Bone marrow aspirate smear; May-Grünwald-Giemsa stain; 40× oil immersion — 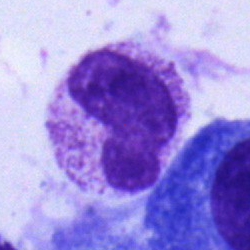
Q: Identify the cell.
A: Metamyelocyte.